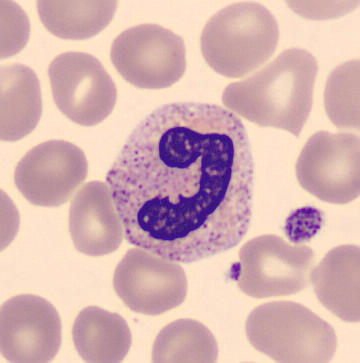 Image: Peripheral blood smear. 360 by 363 pixels. CellaVision DM96 digital cell image. Q: What is this?
A: This is a band-form neutrophil.